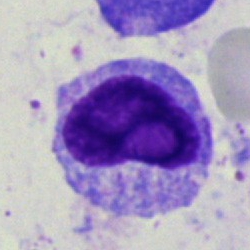 The cell shown is a myelocyte.